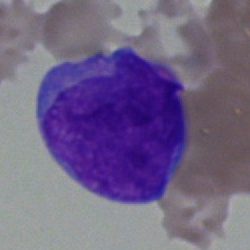 Q: What type of cell is this?
A: A blast.